Bone marrow smear — 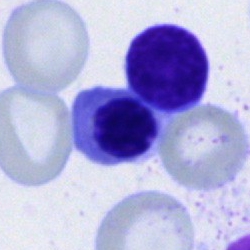

Cell type: erythroblast.